Bone marrow aspirate smear:
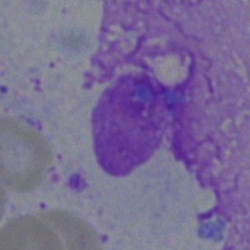
This is an artifact.